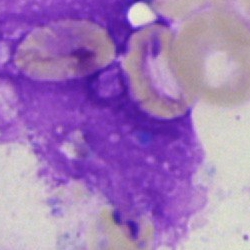

Specimen: bone marrow aspirate smear.
Cell: artefact.